Field centered on one cell; 250×250; bone marrow aspirate smear
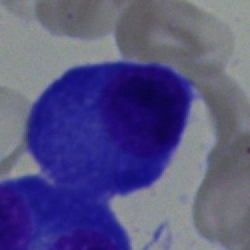Plasma cell.